May-Grünwald-Giemsa/Pappenheim stain. Bone marrow aspirate smear: 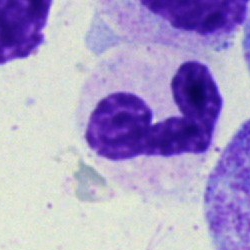 Morphology — neutrophil (band).